Bone marrow aspirate smear. 40× objective, oil immersion
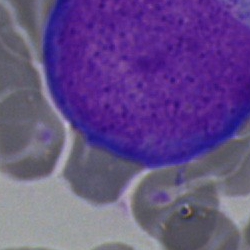 {"cell_type": "blast cell"}